Bone marrow smear — 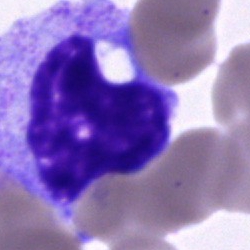 A progranulocyte.